40× objective, oil immersion. May-Grünwald-Giemsa stain. Bone marrow aspirate smear:
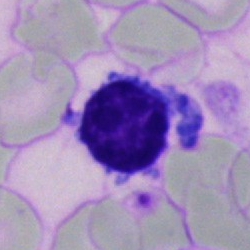

This is a lymphocyte.